Single-cell crop. Bone marrow smear:
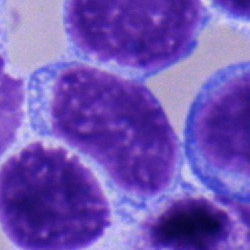 Q: Which cell type is shown here?
A: It is a lymphocyte.